Bone marrow aspirate smear · 250 by 250 pixels · May-Grünwald-Giemsa stain
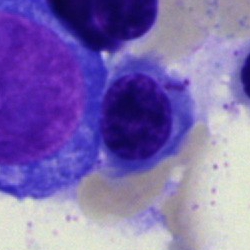
Cell type = normoblast.